Brightfield microscopy, 40× oil immersion. Bone marrow smear.
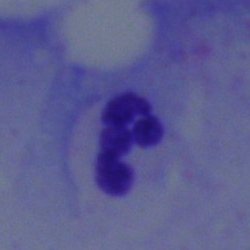

Morphological class — polymorphonuclear neutrophil.